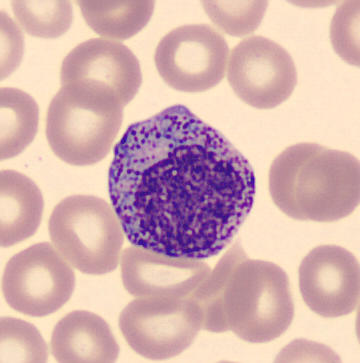

This is a myelocyte.

Peripheral blood smear.